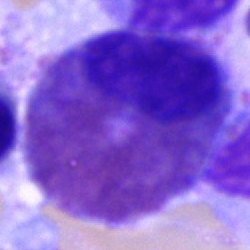Specimen: bone marrow aspirate smear.
Cell: eosinophilic granulocyte.
Lineage: myeloid.